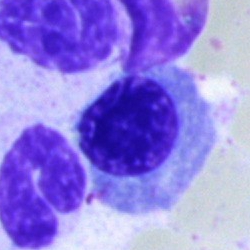A nucleated red blood cell on a bone marrow smear.